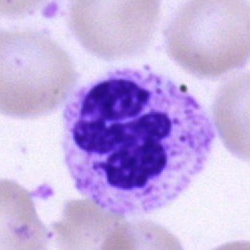
Q: What type of cell is this?
A: It is a neutrophil (segmented).